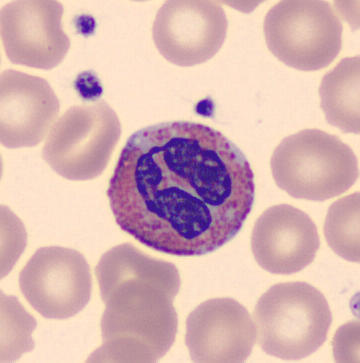

Q: Identify the cell.
A: Eosinophilic granulocyte.
Image: Peripheral blood film.